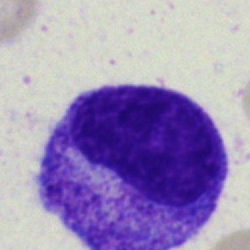Specimen: bone marrow smear.
Morphological class: myelocyte.
Lineage: myeloid.